May-Grünwald-Giemsa stain · bone marrow aspirate smear · 250×250: 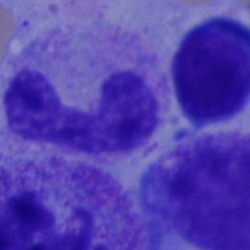

{"cell_type": "band-form neutrophil", "lineage": "myeloid"}